Bone marrow aspirate smear: 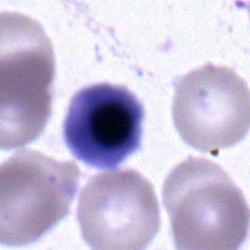 Morphological class: erythroblast.